Peripheral blood film; 400 by 400 pixels:
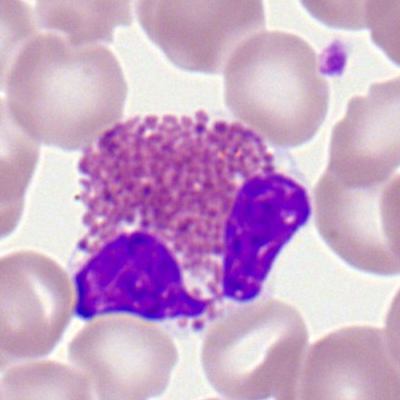
Q: Which cell type is shown here?
A: This is an eosinophilic granulocyte.